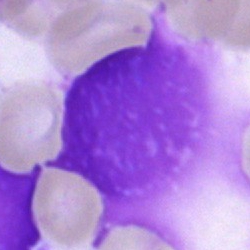Q: What is shown here?
A: Artifact.